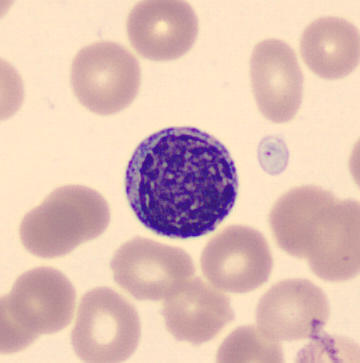 360×363; CellaVision DM96; peripheral blood smear. Morphology consistent with a myelocyte.